Bone marrow smear — 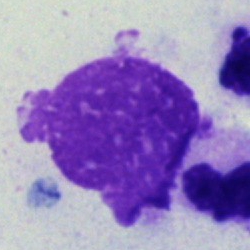 The cell is artifact.